Bone marrow aspirate smear.
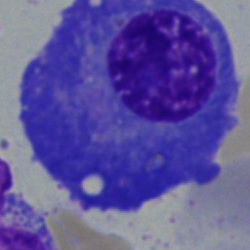

Q: What type of cell is this?
A: A plasmacyte.